Bone marrow smear: 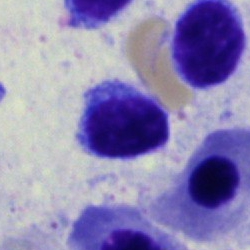

Classification: lymphocyte.